250 by 250 pixels; field centered on one cell; bone marrow smear
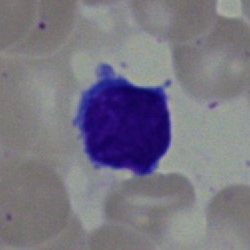
Cell at the center identified as a lymphocyte.